Bone marrow smear — 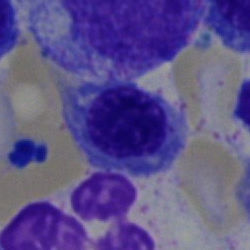

Classification = nucleated red cell.